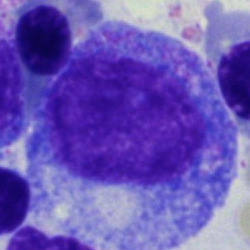

Morphological class: promyelocyte.